Bone marrow aspirate smear; field centered on one cell
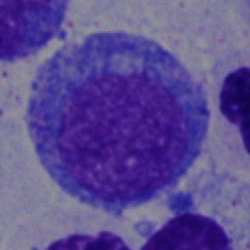This is a promyelocyte.